Bone marrow aspirate smear · 40× oil immersion · MGG-stained:
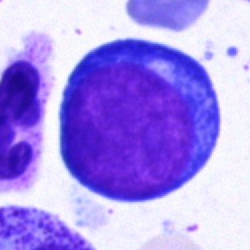The cell shown is a proerythroblast.